250×250; May-Grünwald-Giemsa stain; bone marrow smear — 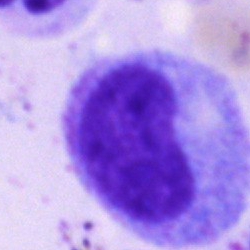Specimen: bone marrow aspirate smear.
Classification: progranulocyte.